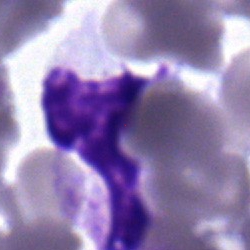 The morphological class is neutrophil (segmented).